Bone marrow smear: 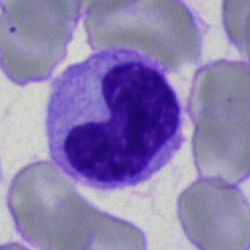

Morphological class — metamyelocyte.